Peripheral blood smear; 400 by 400 pixels: 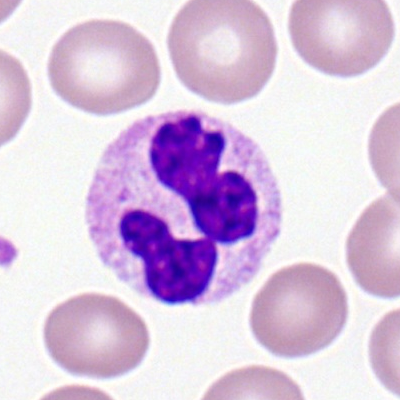

Morphological class = segmented neutrophil.